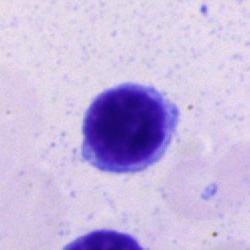Morphology — lymphocyte.